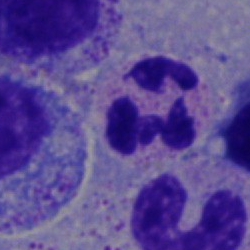
A neutrophil (segmented) on a bone marrow smear.